Bone marrow smear — 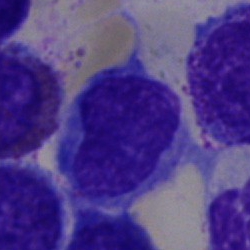

{"cell_type": "blast cell"}